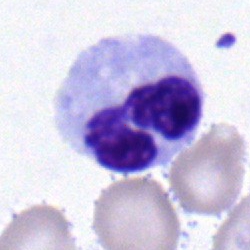
Specimen: bone marrow smear.
Morphological class: segmented neutrophil.
Lineage: myeloid.